Peripheral blood film. 400 by 400 pixels. 100× oil immersion, 14.14 px/µm:
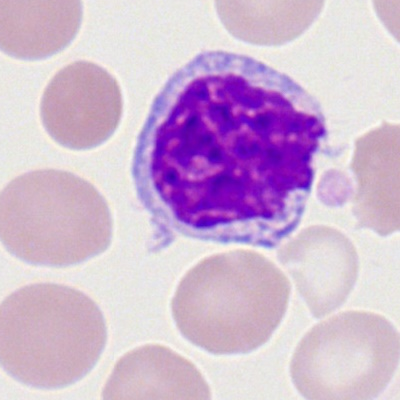 A lymphocyte.